Bone marrow smear:
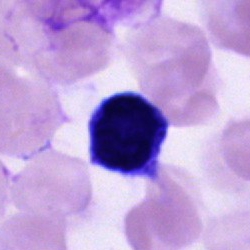 Specimen: bone marrow aspirate smear.
Morphological class: unidentifiable cell.